Cell of interest centered in the field; bone marrow aspirate smear; May-Grünwald-Giemsa stain: 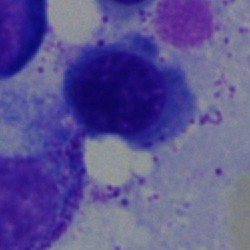 Specimen: bone marrow smear.
Cell type: nucleated red cell.